Peripheral blood film · Romanowsky-stained · cell of interest centered in the field: 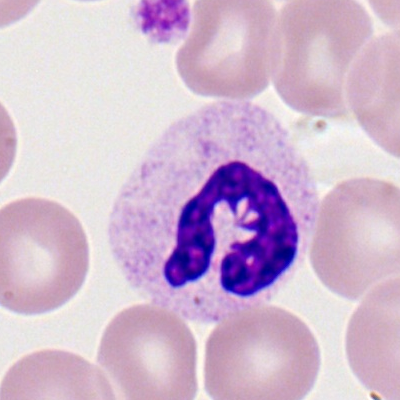

The cell shown is a polymorphonuclear neutrophil.